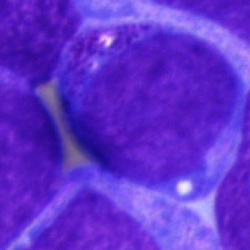Q: Identify the cell.
A: A blast.